250×250 px. Bone marrow aspirate smear. Single-cell crop:
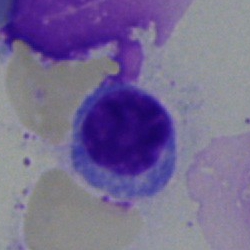

{"cell_type": "lymphocyte", "lineage": "lymphoid"}